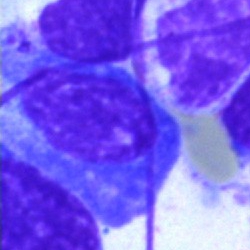
A plasma cell.